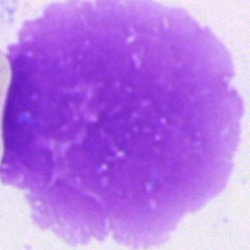 The cell shown is an artifact.